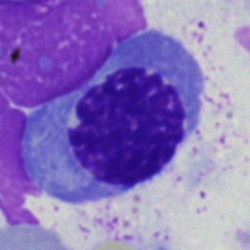
Specimen: bone marrow smear.
Classification: nucleated red blood cell.
Lineage: erythroid.